Bone marrow smear. May-Grünwald-Giemsa stain:
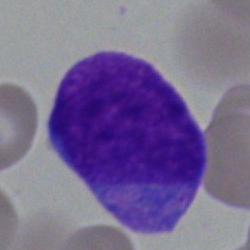
Impression — blast cell.